Bone marrow smear
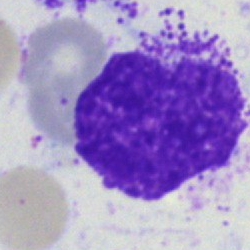 Specimen: bone marrow smear.
Cell type: artifact.